Bone marrow aspirate smear. Brightfield microscopy, 40× oil immersion: 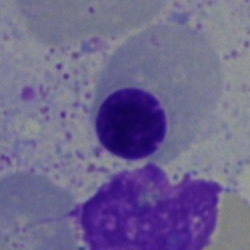 Q: Which cell type is shown here?
A: This is an erythroblast.